Bone marrow aspirate smear; 250×250 px; single-cell crop — 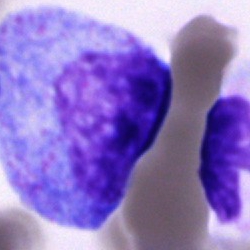{"cell_type": "progranulocyte"}